Cell of interest centered in the field. Bone marrow aspirate smear. Brightfield microscopy, 40× oil immersion.
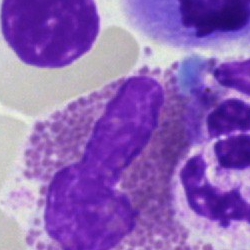

Showing an eosinophil.